Bone marrow smear
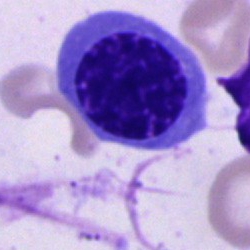 Q: What cell is this?
A: A nucleated red cell.